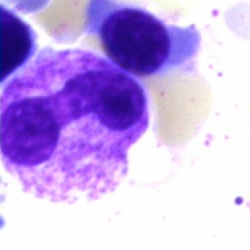
Single-cell crop from a bone marrow smear: polymorphonuclear neutrophil.